Bone marrow aspirate smear
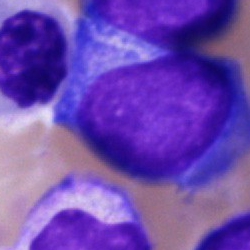The cell shown is a blast.